Bone marrow smear:
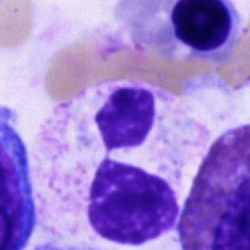 Specimen: bone marrow smear.
Cell type: polymorphonuclear neutrophil.